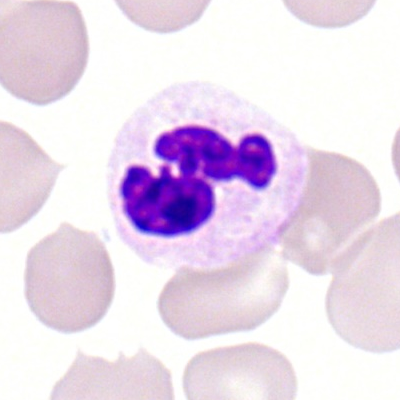 The classification is polymorphonuclear neutrophil.